Bone marrow aspirate smear.
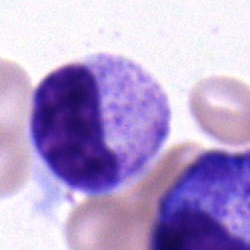 Morphology → myelocyte.